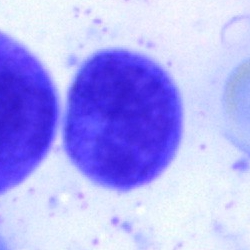 Q: What type of cell is this?
A: It is an unidentifiable cell.